Bone marrow aspirate smear; 250×250 px — 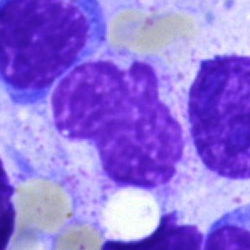 Specimen: bone marrow aspirate smear.
Classification: artifact.